Bone marrow aspirate smear — 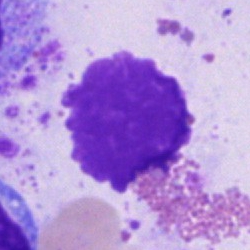{"cell_type": "artifact"}